Bone marrow aspirate smear; May-Grünwald-Giemsa/Pappenheim stain: 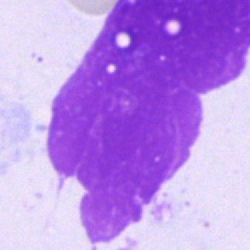

Cell at the center identified as an artifact.